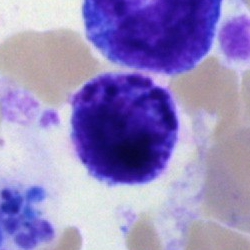The morphological class is basophilic granulocyte.